Bone marrow smear; field centered on one cell: 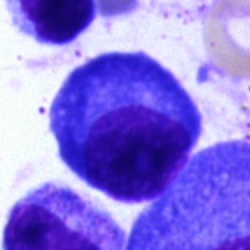 Showing a plasmacyte.